Bone marrow aspirate smear; cell of interest centered in the field:
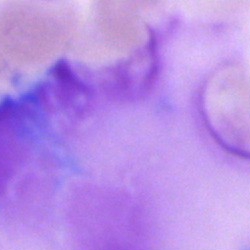

Q: What is shown here?
A: It is an artefact.